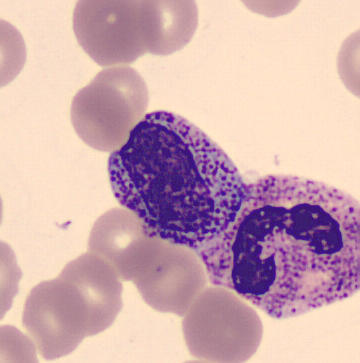
Preparation: Peripheral blood smear · MGG stain.
Cell at the center identified as a myelocyte.